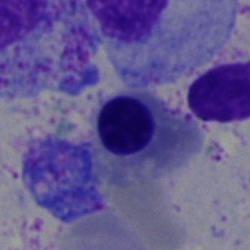

Cell type: normoblast.